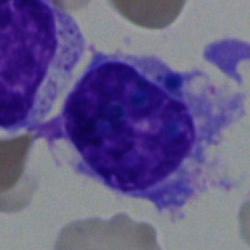

The cell shown is a monocyte.